Pappenheim-stained · bone marrow smear · 250×250:
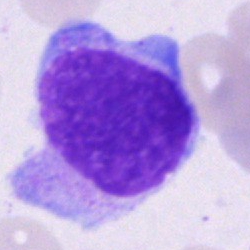
Impression — artifact.